May-Grünwald-Giemsa stain. Brightfield, 40× oil-immersion objective. Bone marrow aspirate smear.
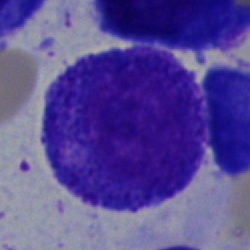 The cell shown is a promyelocyte.